May-Grünwald-Giemsa/Pappenheim stain. 40× oil immersion. Bone marrow smear
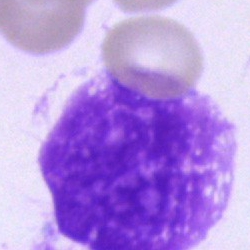

This is an artefact.